Bone marrow aspirate smear; May-Grünwald-Giemsa stain — 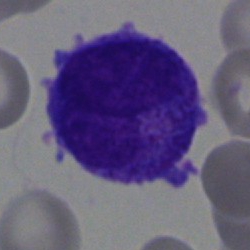

Morphology consistent with a blast.